Bone marrow aspirate smear
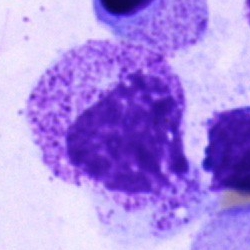
Classification = myelocyte.